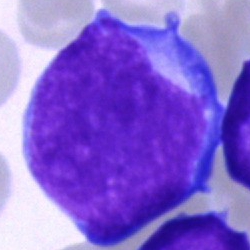
Morphology → blast.